Bone marrow aspirate smear
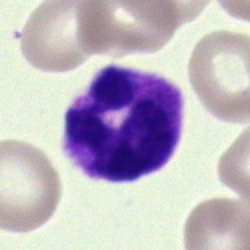

Q: Identify the cell.
A: A neutrophil (segmented).